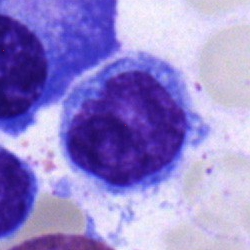Q: Identify the cell.
A: Lymphocyte.